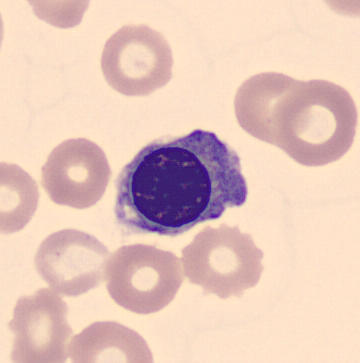
Specimen: peripheral blood smear.
Cell: erythroblast.
Lineage: erythroid.
360×363 px.